Bone marrow aspirate smear: 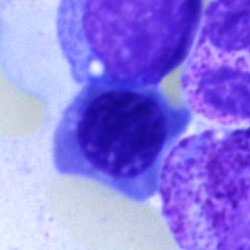

Segmented neutrophil.